Bone marrow smear.
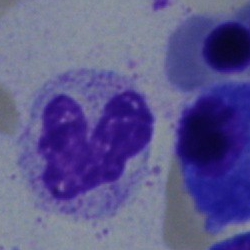 Specimen: bone marrow aspirate smear.
Cell type: band neutrophil.
Lineage: myeloid.